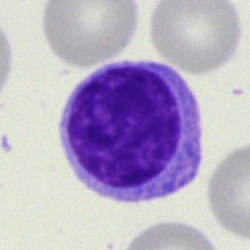Single-cell crop from a bone marrow smear: lymphocyte.